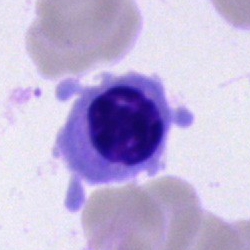
Normoblast.